250×250 px · brightfield, 40× oil-immersion objective · bone marrow aspirate smear.
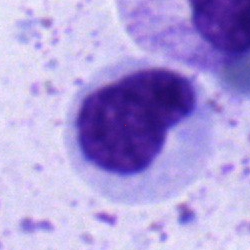

Q: What is the morphological classification of this cell?
A: This is a metamyelocyte.